Bone marrow aspirate smear; field centered on one cell: 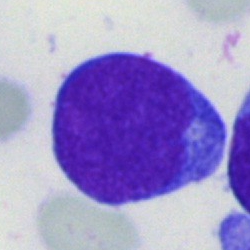 Impression → blast cell.